Romanowsky-stained; peripheral blood smear:
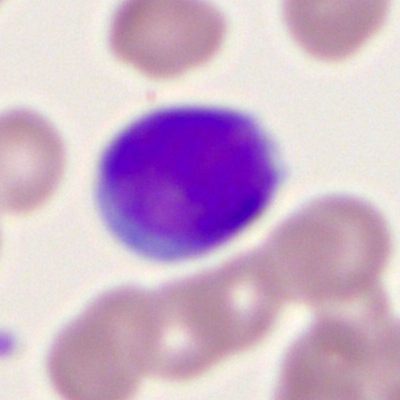
The cell type is myeloblast.